Bone marrow smear.
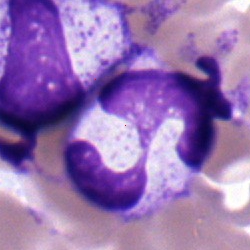

Q: Identify the cell.
A: It is a polymorphonuclear neutrophil.